Bone marrow aspirate smear; May-Grünwald-Giemsa stain.
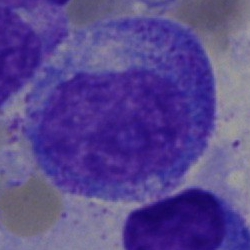 {"cell_type": "progranulocyte"}